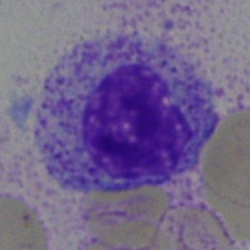Morphology consistent with a myelocyte.